Peripheral blood smear. 100× oil immersion, 14.14 px/µm: 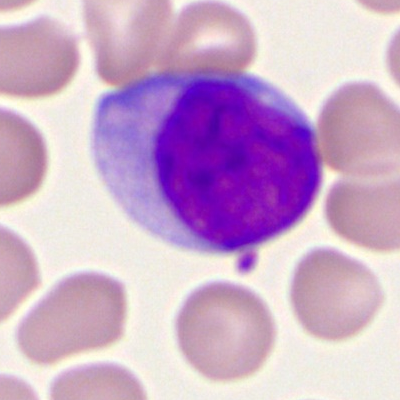

The classification is myeloid blast.